Bone marrow smear — 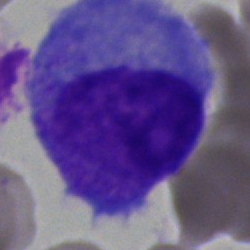

Morphology consistent with a promyelocyte.